Romanowsky stain. Peripheral blood smear.
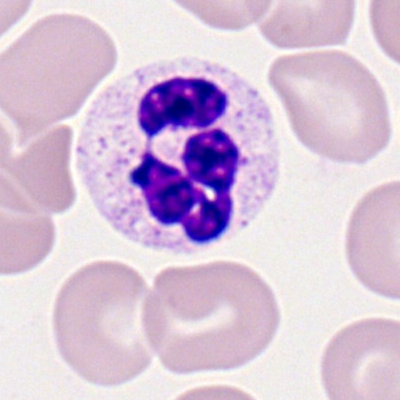

Neutrophil (segmented).